Bone marrow aspirate smear. Pappenheim-stained. Brightfield microscopy, 40× oil immersion
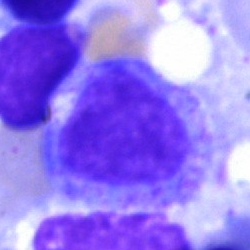Q: What is the morphological classification of this cell?
A: A promyelocyte.